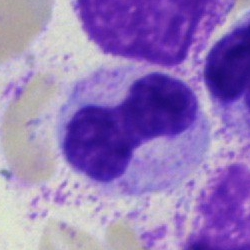Bone marrow aspirate smear, cell at the center — band neutrophil.